Bone marrow aspirate smear:
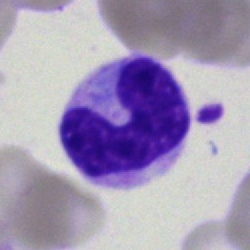

{"cell_type": "neutrophil (band)", "lineage": "myeloid"}